Brightfield, 40× oil-immersion objective; bone marrow aspirate smear:
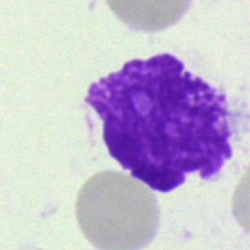Classification — artifact.